Field centered on one cell; bone marrow aspirate smear; May-Grünwald-Giemsa stain — 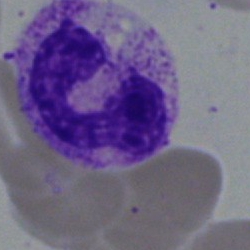

Impression → band-form neutrophil.